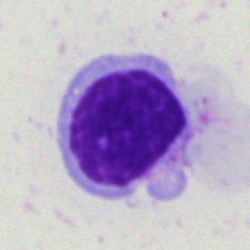Q: Identify the cell.
A: It is a lymphocyte.